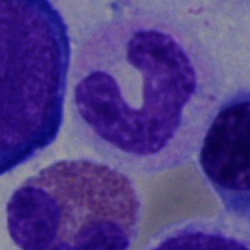
The cell is band neutrophil.